Bone marrow smear
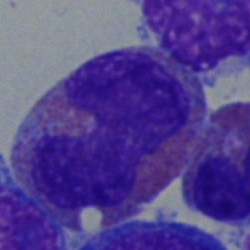
Cell type = eosinophilic granulocyte.